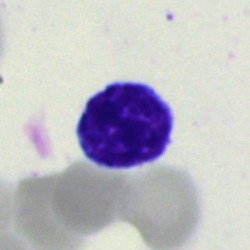 The cell is lymphocyte.